MGG-stained; bone marrow smear; 40× objective, oil immersion
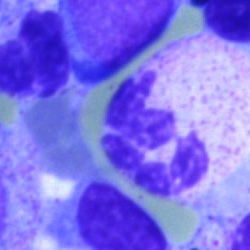

Specimen: bone marrow aspirate smear.
Classification: polymorphonuclear neutrophil.
Lineage: myeloid.